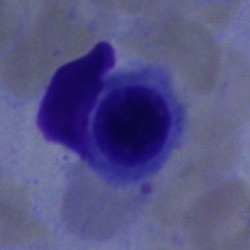 Morphology → nucleated red blood cell.